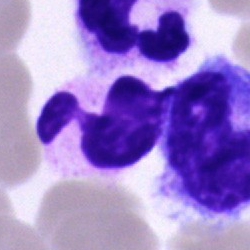

Cell type = polymorphonuclear neutrophil.